Bone marrow aspirate smear.
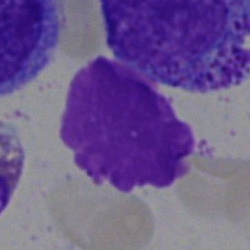Q: What is shown here?
A: Artifact.